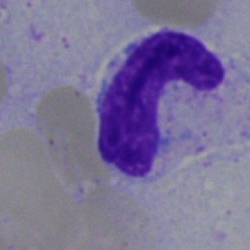

The cell is neutrophil (segmented).